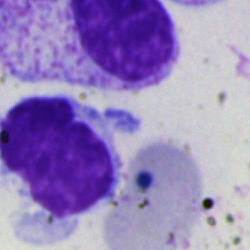

{"cell_type": "lymphocyte"}